Bone marrow smear:
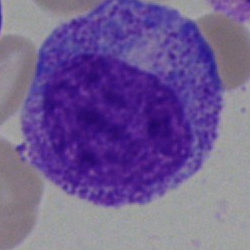
Specimen: bone marrow smear.
Cell type: progranulocyte.